Bone marrow smear.
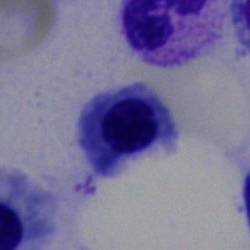 Cell — normoblast.